Bone marrow aspirate smear; cropped around one cell.
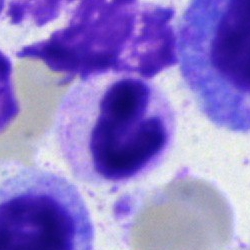
{"cell_type": "neutrophil (segmented)", "lineage": "myeloid"}